Bone marrow smear; 40× oil immersion.
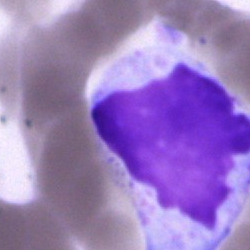
Cell at the center identified as an artifact.